Bone marrow smear · Pappenheim-stained: 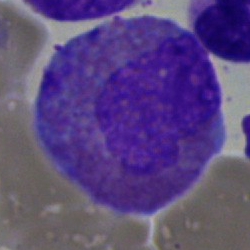An eosinophil.